Bone marrow smear:
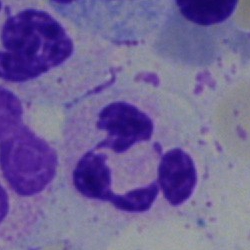
A neutrophil (segmented).